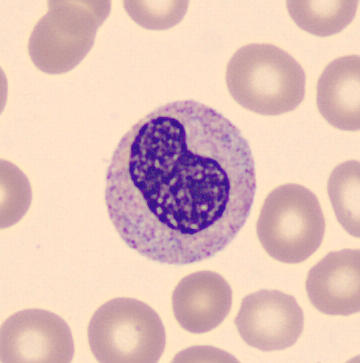Preparation: Peripheral blood film. Classification — metamyelocyte.